Bone marrow aspirate smear
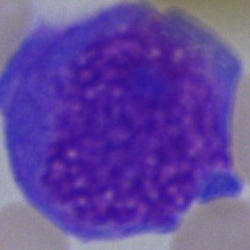

Morphology → artefact.